Bone marrow smear. Single-cell crop.
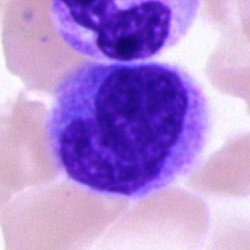 Classification = monocyte.